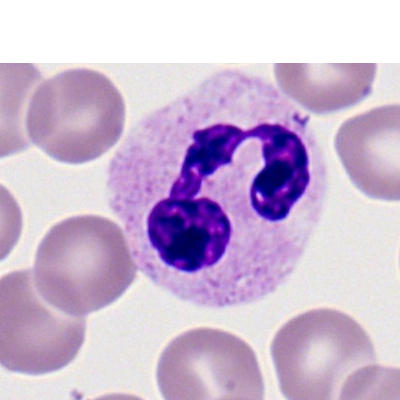 Q: What cell is this?
A: This is a segmented neutrophil.